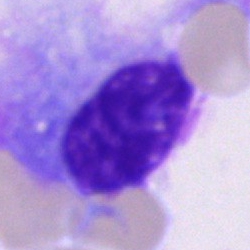 Showing a plasmacyte.